Bone marrow aspirate smear.
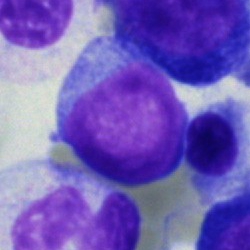 Lymphocyte.